Bone marrow aspirate smear; field centered on one cell; MGG-stained: 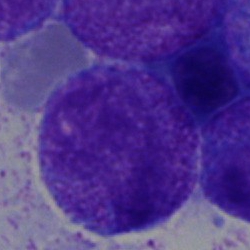 This is a progranulocyte.